Bone marrow aspirate smear
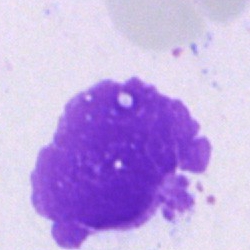Cell = artefact.